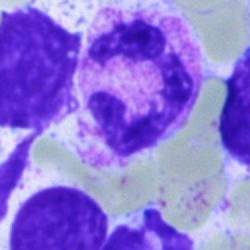
The classification is segmented neutrophil.